Bone marrow aspirate smear
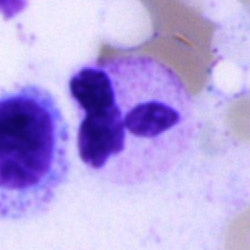
Cell type = polymorphonuclear neutrophil.